250×250 px. Bone marrow smear
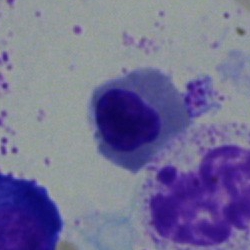 {"cell_type": "nucleated red cell", "lineage": "erythroid"}